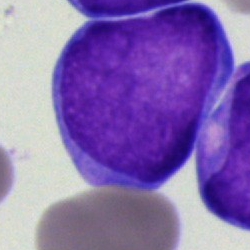
Cell type — blast.